40× objective, oil immersion; bone marrow aspirate smear; Pappenheim-stained.
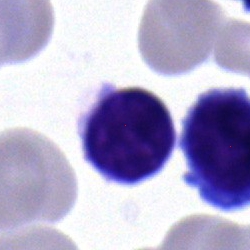The cell shown is a lymphocyte.